250×250 px. Bone marrow smear — 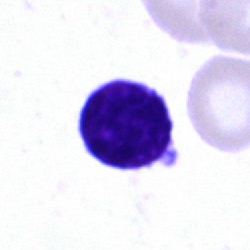

Q: What is the morphological classification of this cell?
A: Lymphocyte.